Bone marrow smear.
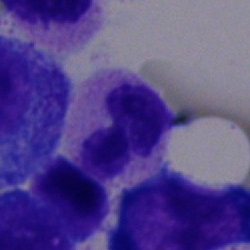
Showing a segmented neutrophil.